Bone marrow aspirate smear. Brightfield, 40× oil-immersion objective. 250×250 px:
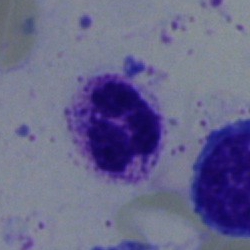 Specimen: bone marrow aspirate smear.
Classification: polymorphonuclear neutrophil.
Lineage: myeloid.